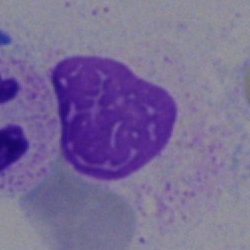

Morphology — artifact.